Bone marrow smear
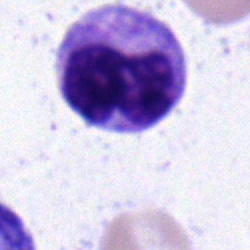Classification — stab cell.